Bone marrow aspirate smear. 40× oil immersion. May-Grünwald-Giemsa/Pappenheim stain: 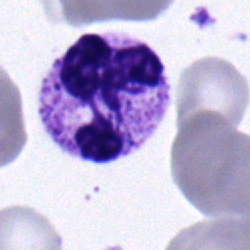 Morphological class — neutrophil (segmented).